Bone marrow smear · 250×250 px · 40× oil immersion: 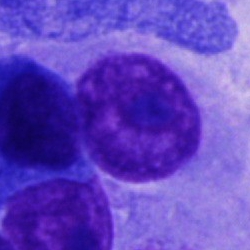 {"cell_type": "cell not matching the other categories"}